Bone marrow aspirate smear.
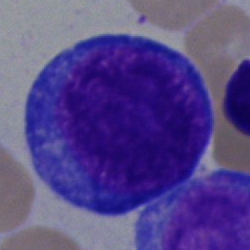Q: What type of cell is this?
A: This is a pronormoblast.